Bone marrow aspirate smear
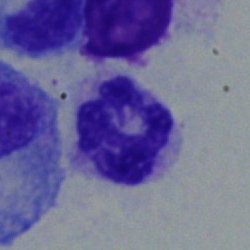Impression — segmented neutrophil.